Bone marrow smear: 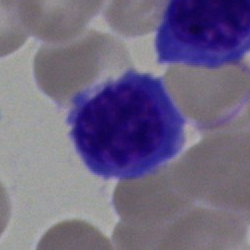
Q: What cell is this?
A: A nucleated red blood cell.